Bone marrow smear:
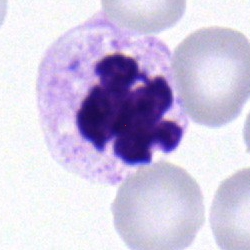Specimen: bone marrow smear.
Morphological class: segmented neutrophil.
Lineage: myeloid.